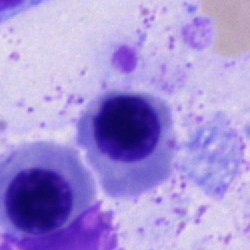 Morphological class — nucleated red cell.